Bone marrow smear — 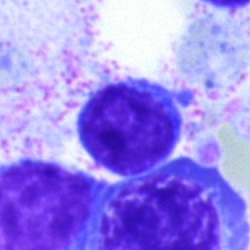

Specimen: bone marrow smear.
Morphological class: lymphocyte.